Bone marrow smear
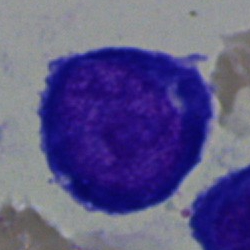{"cell_type": "proerythroblast", "lineage": "erythroid"}